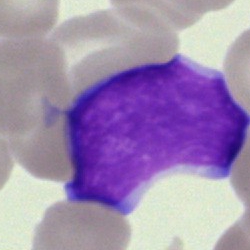
Morphological class: blast.